Cropped around one cell. 40× objective, oil immersion. Bone marrow smear — 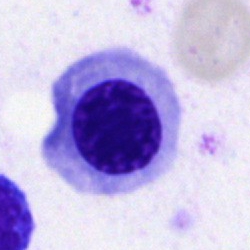Q: Identify the cell.
A: This is a nucleated red cell.